Bone marrow aspirate smear
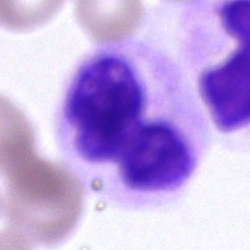 Specimen: bone marrow aspirate smear.
Cell type: polymorphonuclear neutrophil.
Lineage: myeloid.